Bone marrow smear. Image size 250×250:
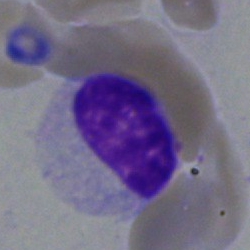 A lymphocyte.